Bone marrow smear:
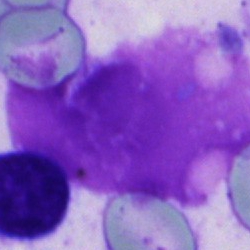

Classification = artifact.